Bone marrow aspirate smear
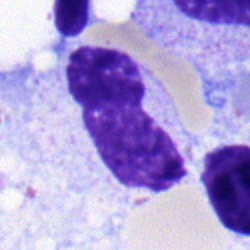The cell is segmented neutrophil.